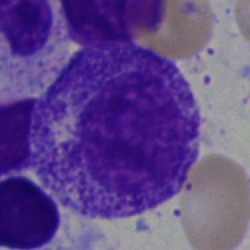

Q: What type of cell is this?
A: A myelocyte.